Bone marrow smear.
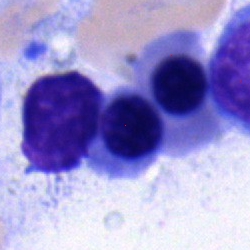 Erythroblast.